Bone marrow aspirate smear — 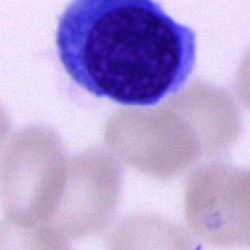 This is an erythroblast.